Bone marrow smear: 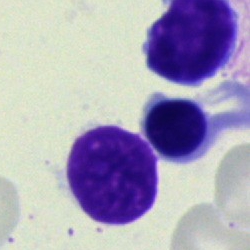
Morphology — nucleated red blood cell.